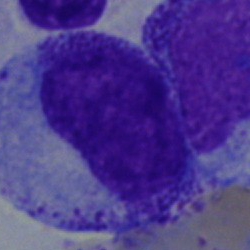 Myelocyte.